Peripheral blood film
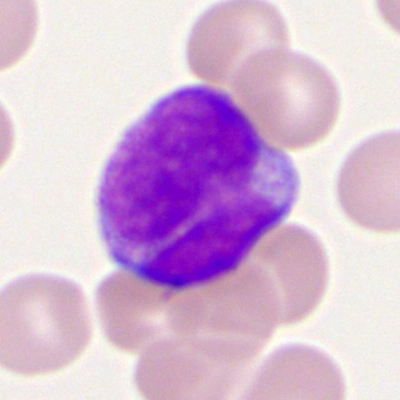 Cell type — myeloblast.